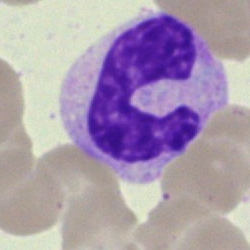 {"cell_type": "neutrophil (band)"}